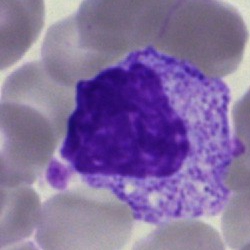

{"cell_type": "myelocyte"}